Bone marrow aspirate smear: 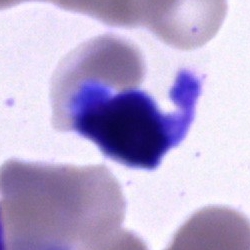 Lymphocyte.